Bone marrow aspirate smear. 250 by 250 pixels — 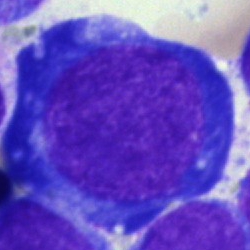
{"cell_type": "proerythroblast", "lineage": "erythroid"}